Brightfield, 40× oil-immersion objective · cropped around one cell · bone marrow smear.
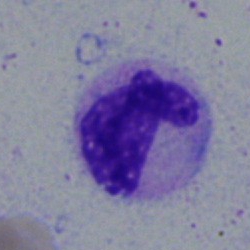

Showing a stab cell.